Bone marrow smear — 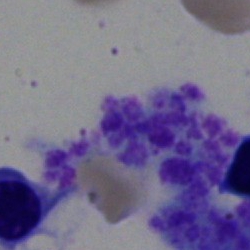The classification is artifact.